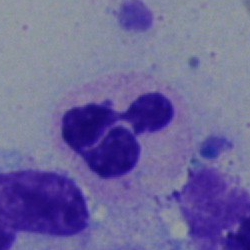

Q: What is the morphological classification of this cell?
A: It is a segmented neutrophil.